Brightfield, 40× oil-immersion objective; bone marrow aspirate smear; 250×250 px.
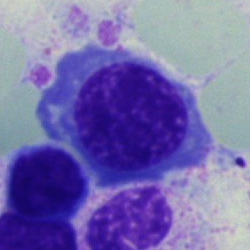
The cell shown is an erythroblast.